Bone marrow smear
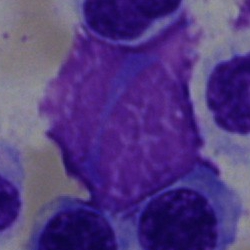

An artefact.